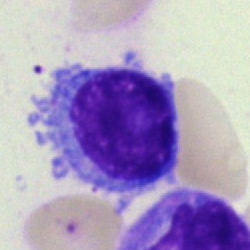

Q: What cell is this?
A: It is a lymphocyte.